Bone marrow aspirate smear:
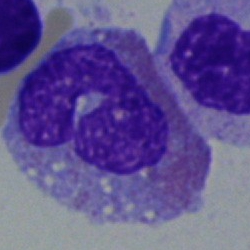 Q: What is the morphological classification of this cell?
A: An eosinophil.